Bone marrow aspirate smear: 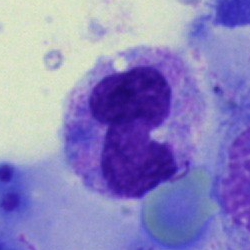Morphology consistent with a neutrophil (band).